Bone marrow aspirate smear: 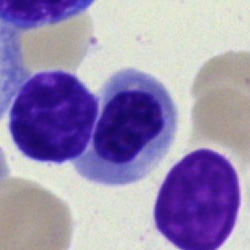
Morphological class = nucleated red blood cell.